Bone marrow aspirate smear:
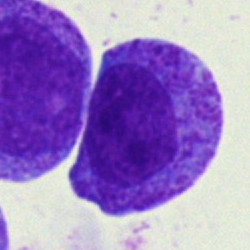

Q: What is the morphological classification of this cell?
A: A progranulocyte.